Bone marrow aspirate smear. Brightfield, 40× oil-immersion objective — 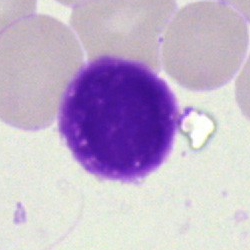The cell type is artifact.